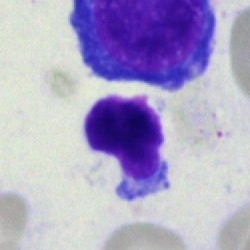Specimen: bone marrow smear.
Morphological class: lymphocyte.
Lineage: lymphoid.